Field centered on one cell. Bone marrow aspirate smear.
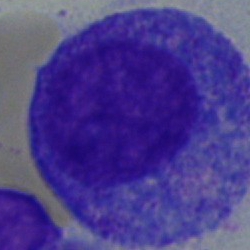
A promyelocyte.